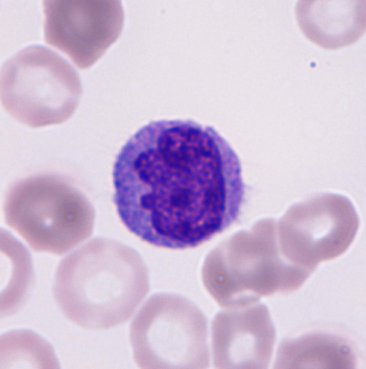 Classification: monocyte.

Acquisition: Peripheral blood film; cropped around one cell.